Peripheral blood smear.
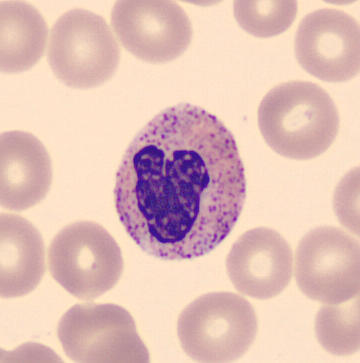The cell shown is a band neutrophil.